Bone marrow smear. Pappenheim-stained. Cropped around one cell.
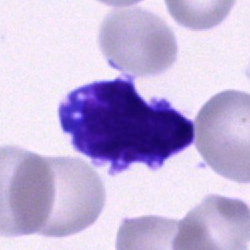

Morphology → blast.